Bone marrow smear · brightfield microscopy, 40× oil immersion
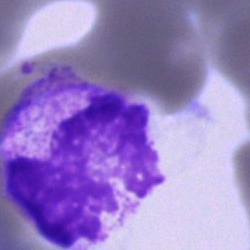 Morphology consistent with an unidentifiable cell.